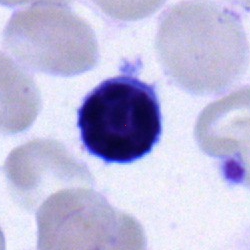Classification: lymphocyte.